Bone marrow smear: 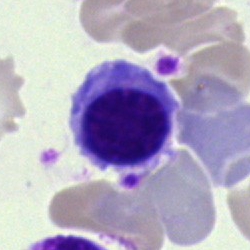 Morphology consistent with a normoblast.